Bone marrow smear.
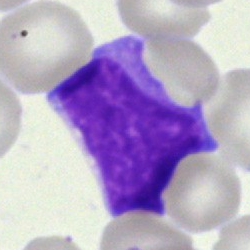Specimen: bone marrow aspirate smear.
Cell type: blast.